Image size 250×250. Bone marrow aspirate smear:
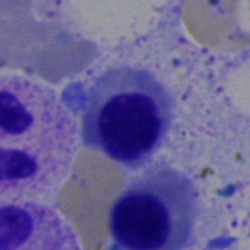Impression — normoblast.